Bone marrow smear: 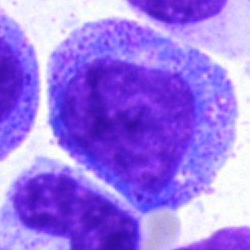
This is a progranulocyte.